40× oil immersion. Cell of interest centered in the field. Bone marrow smear:
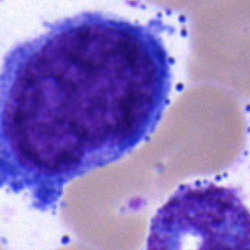

Cell type — blast.